Single-cell crop; 250×250 px; bone marrow aspirate smear — 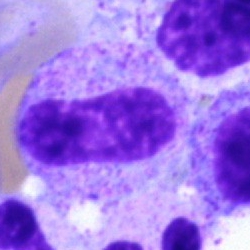
Specimen: bone marrow smear.
Cell type: band-form neutrophil.